250×250 px. Bone marrow smear: 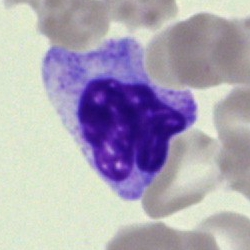

The cell type is artefact.